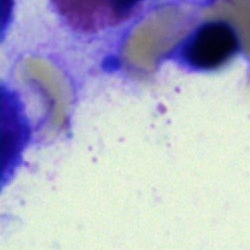

Q: What is shown here?
A: Artifact.